Bone marrow smear.
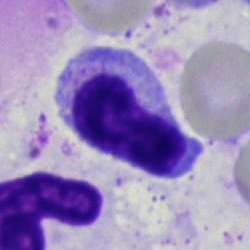This is a band neutrophil.